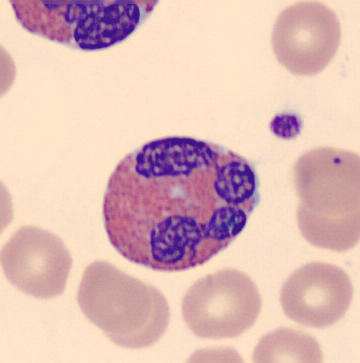 Acquisition: Peripheral blood film. Morphological class: eosinophilic granulocyte.